Bone marrow aspirate smear:
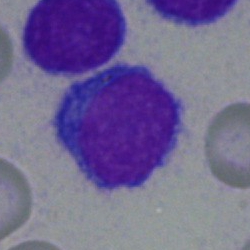 Specimen: bone marrow smear.
Cell: lymphocyte.
Lineage: lymphoid.